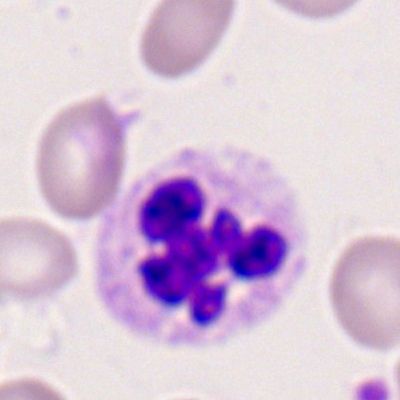

Classification: polymorphonuclear neutrophil.